40× objective, oil immersion. Bone marrow smear. May-Grünwald-Giemsa/Pappenheim stain.
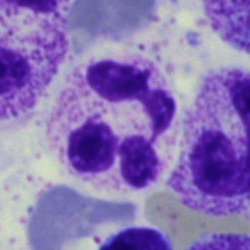Classification = polymorphonuclear neutrophil.